MGG-stained · bone marrow aspirate smear.
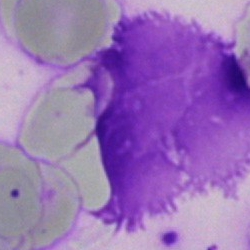
Q: What is shown here?
A: It is an artifact.